250×250 px · 40× objective, oil immersion · bone marrow aspirate smear:
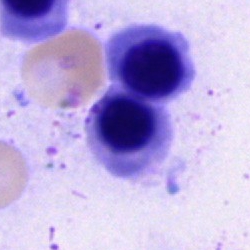

Impression → nucleated red cell.